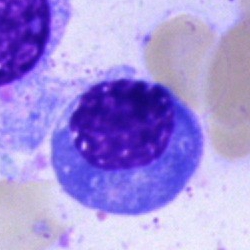 Showing a nucleated red cell.